Bone marrow aspirate smear. Image size 250×250.
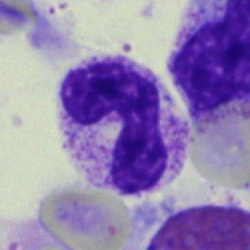 Morphology consistent with a band neutrophil.